Peripheral blood smear
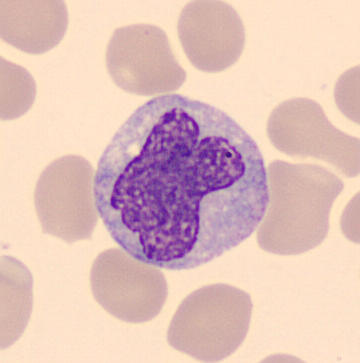Q: Identify the cell.
A: A monocyte.